Bone marrow smear.
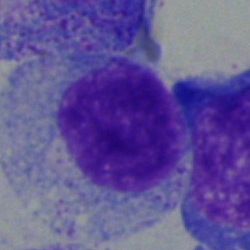
Q: Which cell type is shown here?
A: It is a myelocyte.